Bone marrow smear:
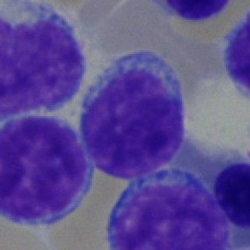 Cell = lymphocyte.